Bone marrow smear: 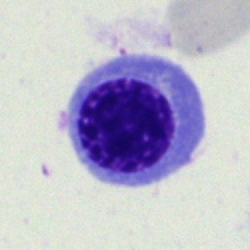Specimen: bone marrow aspirate smear.
Morphological class: erythroblast.
Lineage: erythroid.